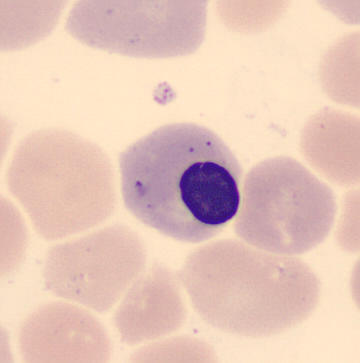 Morphology consistent with an erythroblast.

Peripheral blood smear.